Bone marrow smear — 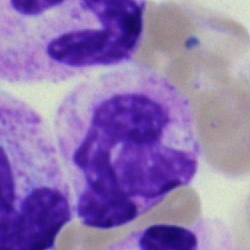 The cell shown is a neutrophil (segmented).